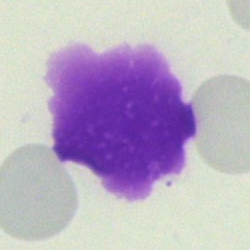
Q: What is shown here?
A: Artifact.